Bone marrow smear. Single-cell crop: 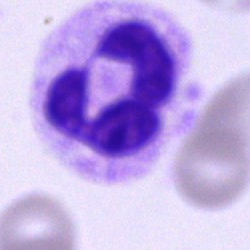Morphology — polymorphonuclear neutrophil.